Cell of interest centered in the field · bone marrow aspirate smear · May-Grünwald-Giemsa stain
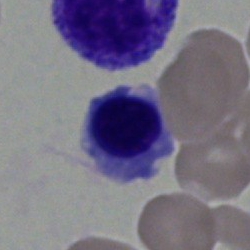 The cell type is normoblast.